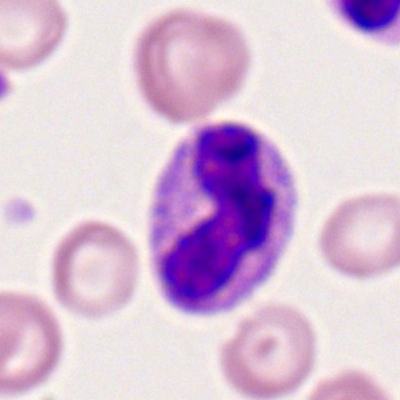
Cell at the center identified as a polymorphonuclear neutrophil.